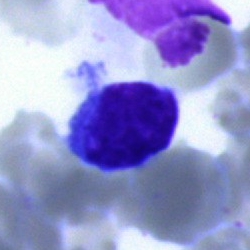
Cell type: lymphocyte.